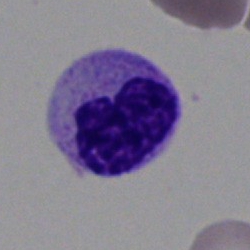 The cell is neutrophil (band).